40× oil immersion; bone marrow smear; image size 250×250: 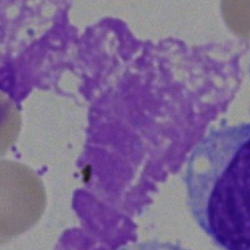
An artefact.